250×250 px; bone marrow aspirate smear; cell of interest centered in the field.
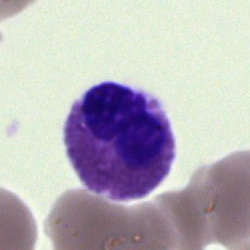
Morphological class: eosinophilic granulocyte.